Peripheral blood smear: 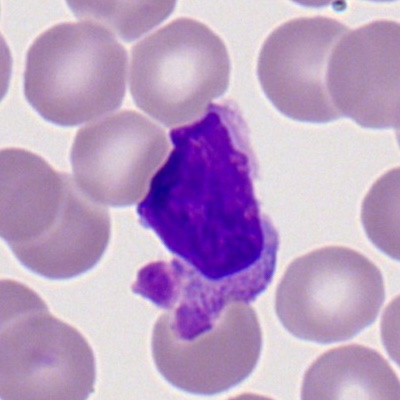
The cell type is lymphocyte.